250×250; bone marrow smear; May-Grünwald-Giemsa/Pappenheim stain.
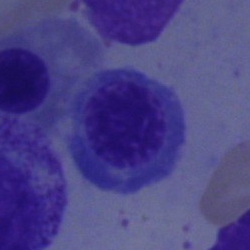

Morphology consistent with a band-form neutrophil.